Peripheral blood film — 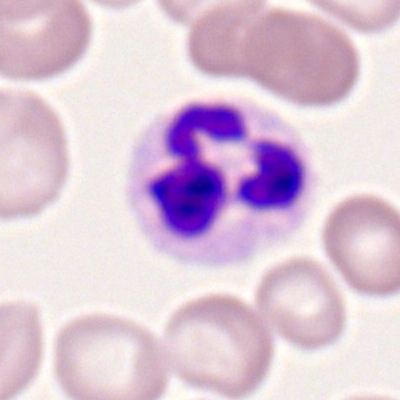 Q: What is the morphological classification of this cell?
A: Polymorphonuclear neutrophil.